250×250; bone marrow aspirate smear; MGG-stained
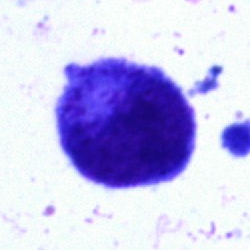
Q: What type of cell is this?
A: Promyelocyte.